Field centered on one cell; bone marrow aspirate smear
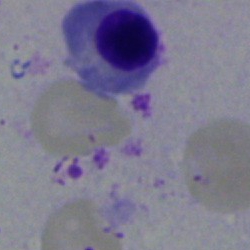 Showing a nucleated red blood cell.